Bone marrow aspirate smear
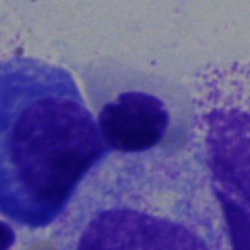
Q: Identify the cell.
A: Nucleated red cell.